Bone marrow smear; brightfield, 40× oil-immersion objective — 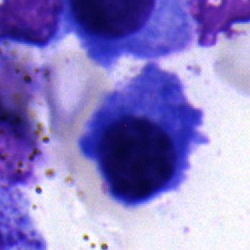 Plasmacyte.